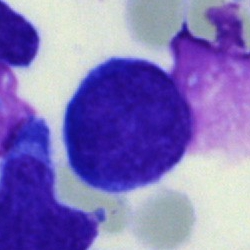

Q: What cell is this?
A: It is a blast.